Bone marrow smear — 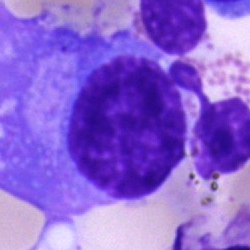

Morphology → plasmacyte.